Peripheral blood smear
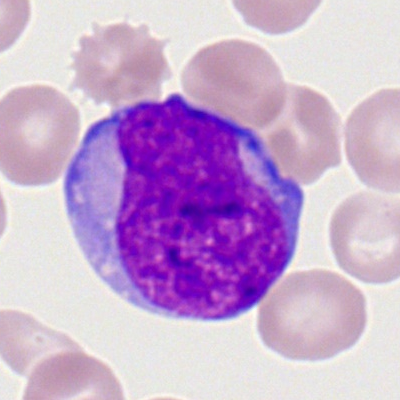Q: Identify the cell.
A: It is a myeloblast.